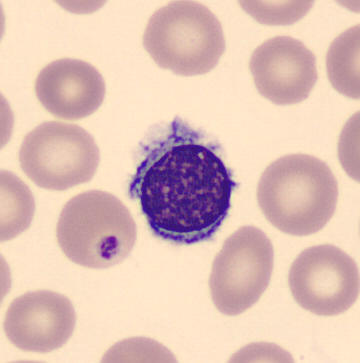The cell shown is a lymphocyte.

Peripheral blood smear · 360×363 · imaged on a CellaVision DM96 analyser.